Bone marrow aspirate smear; field centered on one cell
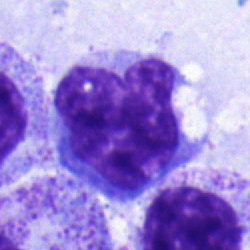Impression — monocyte.